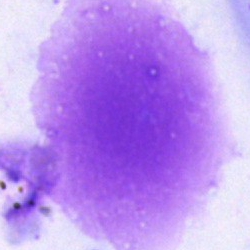

Single-cell crop from a bone marrow smear: artefact.